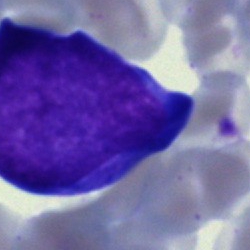 The classification is immature lymphocyte.